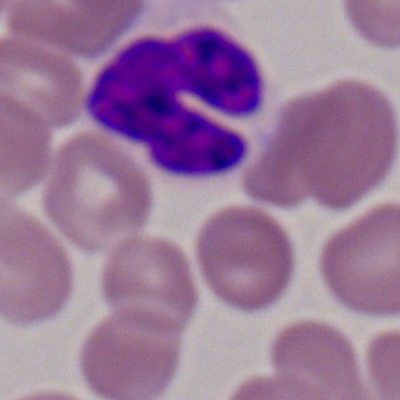Cell — polymorphonuclear neutrophil.